Bone marrow aspirate smear.
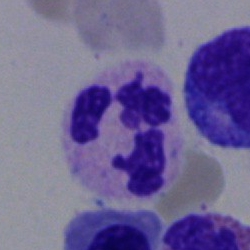

Morphology — polymorphonuclear neutrophil.